Bone marrow aspirate smear — 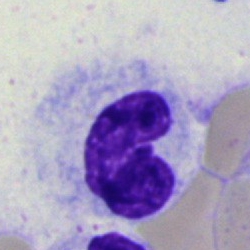

Classification — stab cell.